Bone marrow smear: 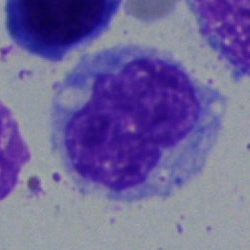 Monocyte.